Bone marrow aspirate smear; brightfield microscopy, 40× oil immersion; cell of interest centered in the field
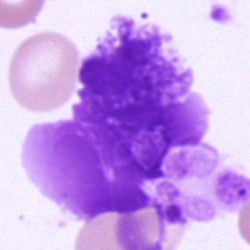 Classification = artifact.